400×400. Peripheral blood smear. 100× oil immersion:
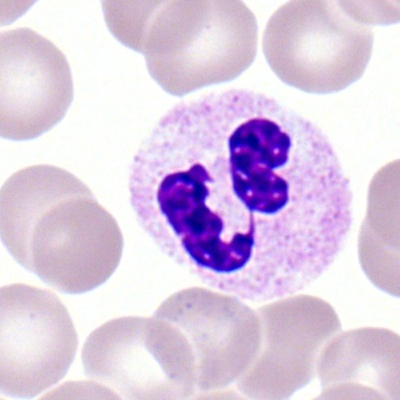 Impression — neutrophil (segmented).